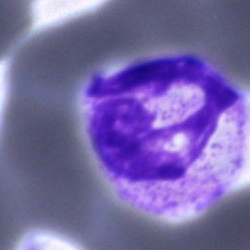Q: What type of cell is this?
A: Polymorphonuclear neutrophil.